Bone marrow smear · cropped around one cell
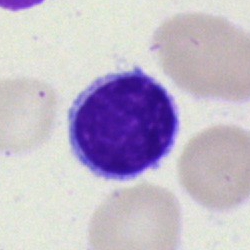

Cell — lymphocyte.